Bone marrow smear:
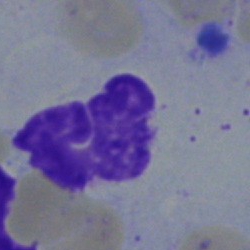 Q: What is the morphological classification of this cell?
A: Neutrophil (segmented).